Bone marrow aspirate smear: 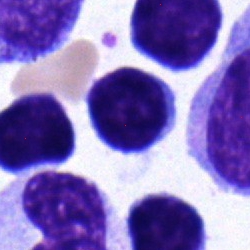
{"cell_type": "lymphocyte", "lineage": "lymphoid"}